Bone marrow smear: 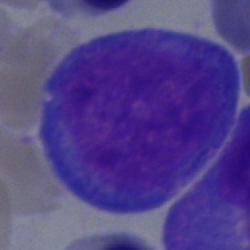

Cell at the center identified as a pronormoblast.